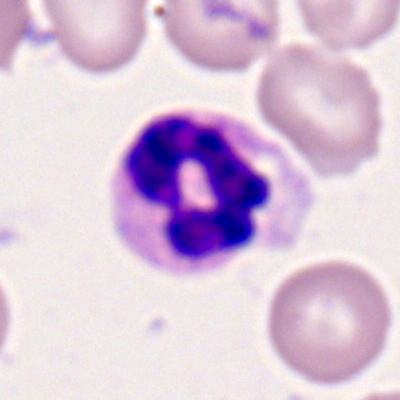{"cell_type": "neutrophil (segmented)", "lineage": "myeloid"}